Bone marrow smear:
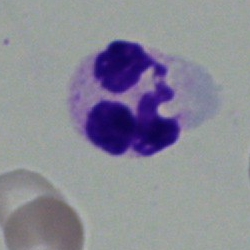 Morphology — segmented neutrophil.